Bone marrow aspirate smear. 40× oil immersion. 250×250:
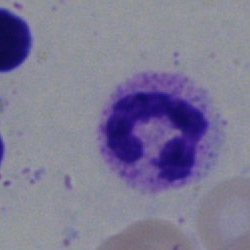Specimen: bone marrow smear.
Cell: neutrophil (segmented).